Cropped around one cell; bone marrow aspirate smear
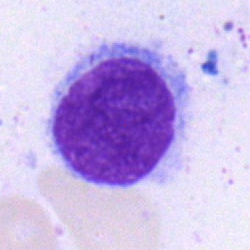 A hairy cell.